Bone marrow aspirate smear.
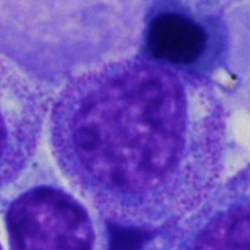Specimen: bone marrow aspirate smear.
Classification: promyelocyte.
Lineage: myeloid.